Peripheral blood smear. 400×400 px:
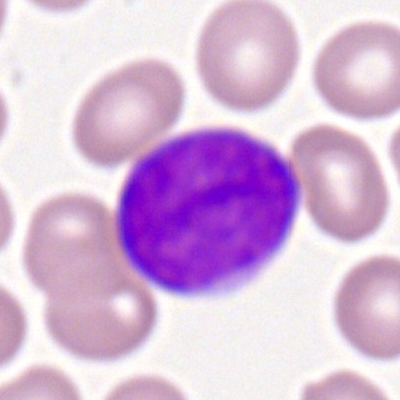 Morphological class — myeloblast.